Bone marrow aspirate smear.
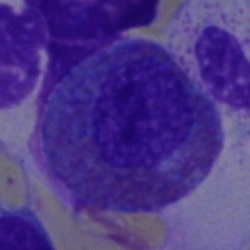
Cell — eosinophil.